Bone marrow aspirate smear:
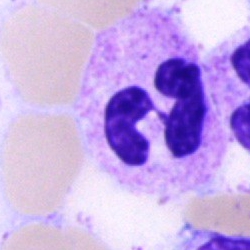 Morphology consistent with a polymorphonuclear neutrophil.